Bone marrow smear — 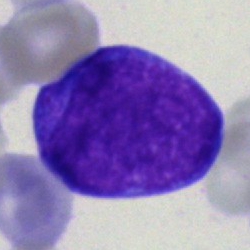
Cell type: blast cell.